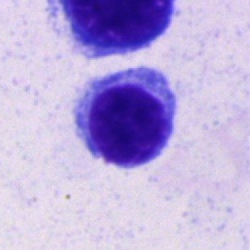
Cell at the center identified as a lymphocyte.